Bone marrow smear. 250 by 250 pixels. Cropped around one cell
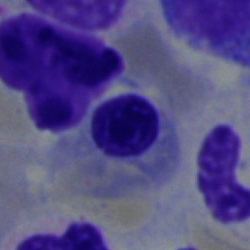

Classification: erythroblast.